Bone marrow aspirate smear — 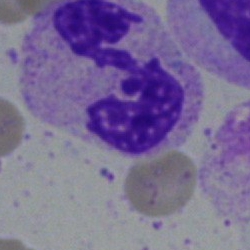
Morphology consistent with a polymorphonuclear neutrophil.